Bone marrow smear — 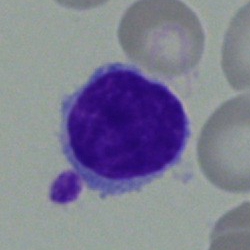A lymphocyte.